Bone marrow aspirate smear:
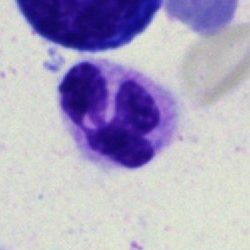 Morphology consistent with a segmented neutrophil.